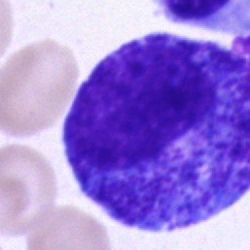

Classification = progranulocyte.